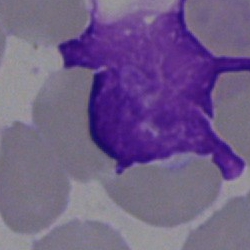
{"cell_type": "artefact"}